Field centered on one cell. 250×250 px. Bone marrow smear:
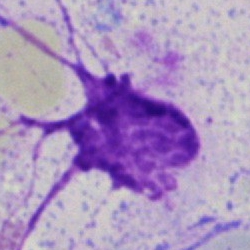Specimen: bone marrow aspirate smear.
Cell type: artefact.